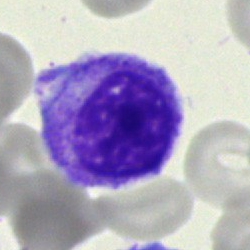

Bone marrow aspirate smear, cell at the center — myelocyte.